Bone marrow aspirate smear; brightfield microscopy, 40× oil immersion
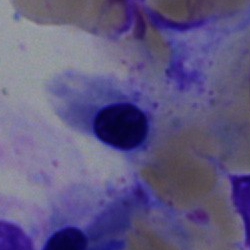
Erythroblast.